Bone marrow smear — 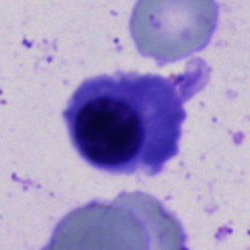 Q: Which cell type is shown here?
A: Nucleated red cell.